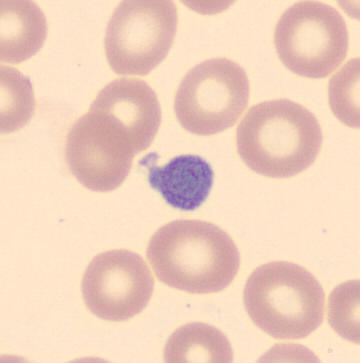 Impression → platelet.